250×250 px · bone marrow smear · MGG-stained — 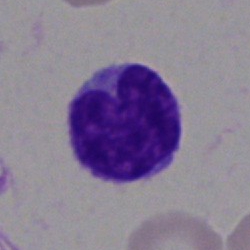 Cell at the center identified as a blast.